Bone marrow aspirate smear: 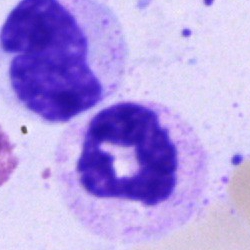 Morphology → neutrophil (segmented).